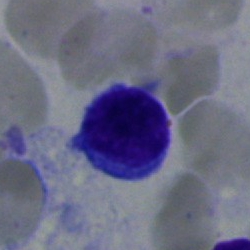
Classification = lymphocyte.